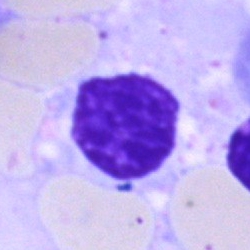 Morphology consistent with an artefact.